Bone marrow smear.
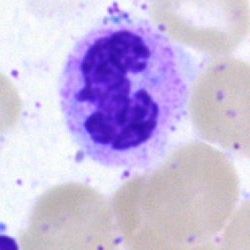
Morphological class — segmented neutrophil.